Pappenheim-stained; bone marrow smear.
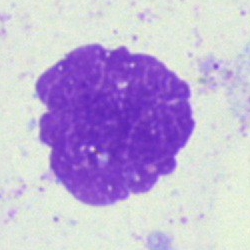An artifact.